Peripheral blood film
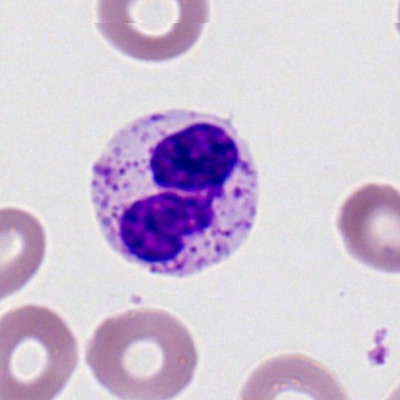 Specimen: peripheral blood film.
Classification: segmented neutrophil.
Lineage: myeloid.